Field centered on one cell. Bone marrow aspirate smear.
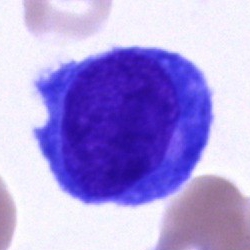

Q: What type of cell is this?
A: Blast cell.